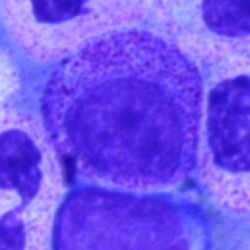

A myelocyte on a bone marrow smear.